Bone marrow smear.
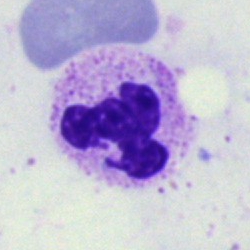
Classification: polymorphonuclear neutrophil.